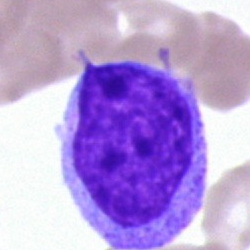
Blast.